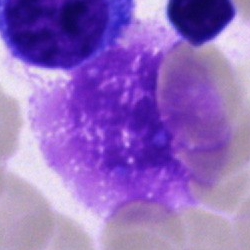Q: What is shown here?
A: Artefact.